Bone marrow smear
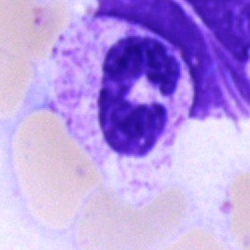 Morphology — neutrophil (band).